Bone marrow smear. MGG-stained. 250×250 px
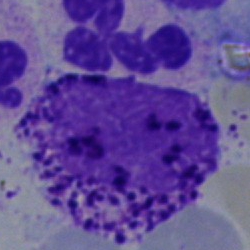Morphological class = basophilic granulocyte.